Cell of interest centered in the field. Bone marrow smear: 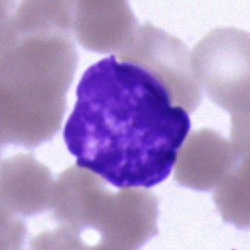
Q: What is shown here?
A: It is an artifact.